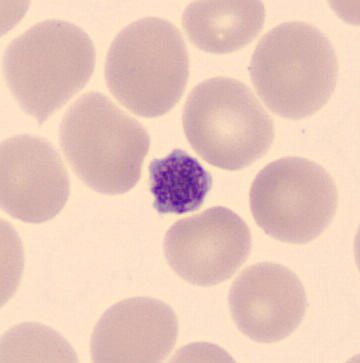
Acquisition: CellaVision DM96 · peripheral blood smear.
Morphology → platelet.